Bone marrow aspirate smear — 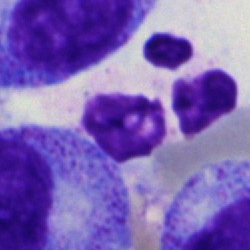 Q: What is shown here?
A: Artifact.